Peripheral blood smear. Romanowsky-type stain — 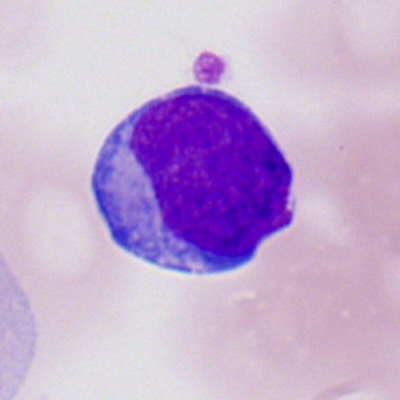

This is a myeloblast.